Bone marrow aspirate smear: 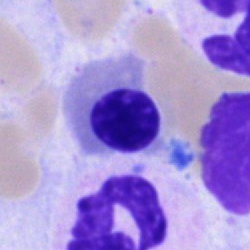
Cell — erythroblast.